May-Grünwald-Giemsa/Pappenheim stain; brightfield, 40× oil-immersion objective; bone marrow aspirate smear.
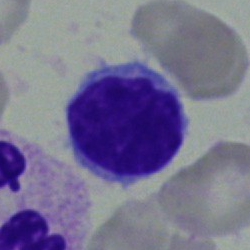

{"cell_type": "lymphocyte", "lineage": "lymphoid"}